40× objective, oil immersion; bone marrow aspirate smear.
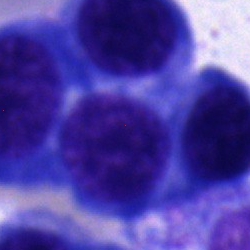

Q: What is shown here?
A: This is a nucleated red cell.